Bone marrow aspirate smear
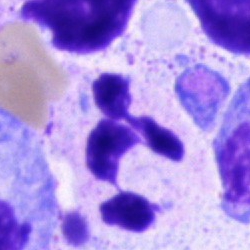
Cell at the center identified as a polymorphonuclear neutrophil.